Bone marrow smear — 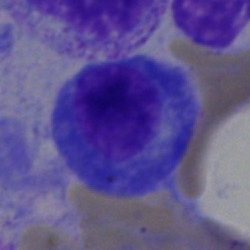

Showing a plasma cell.